Cropped around one cell · bone marrow smear · 250×250 px:
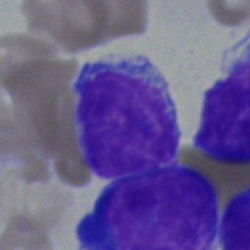

Lymphocyte.